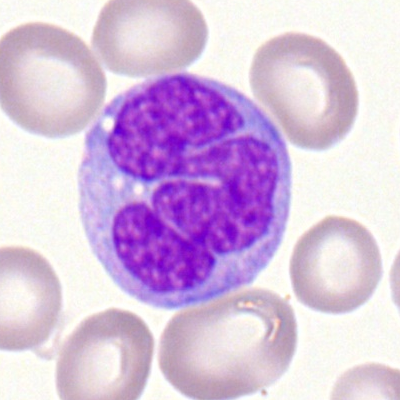 {"cell_type": "monocyte", "lineage": "myeloid"}